Bone marrow aspirate smear.
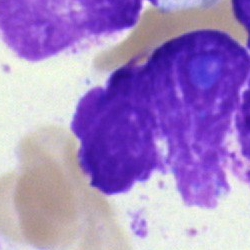 Specimen: bone marrow smear.
Morphological class: artefact.